Cropped around one cell · bone marrow aspirate smear:
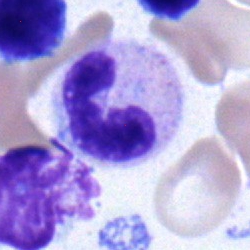
Morphological class: polymorphonuclear neutrophil.